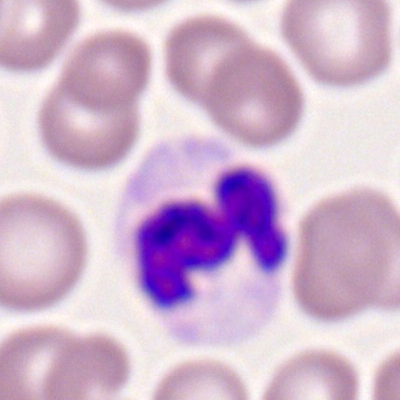
Specimen: peripheral blood film.
Cell: segmented neutrophil.